250×250 px · bone marrow aspirate smear · brightfield, 40× oil-immersion objective: 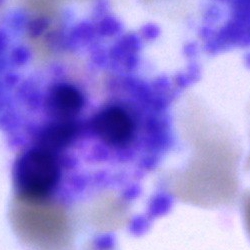An artifact.